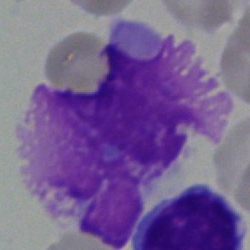
Bone marrow aspirate smear, cell at the center — artifact.